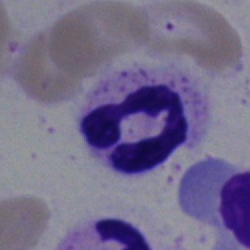
Q: What is shown here?
A: It is a segmented neutrophil.